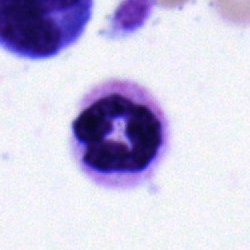
Specimen: bone marrow smear.
Cell: neutrophil (segmented).